Bone marrow smear: 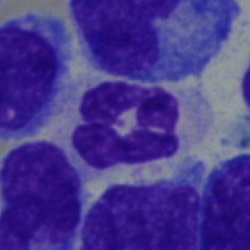This is a polymorphonuclear neutrophil.